May-Grünwald-Giemsa/Pappenheim stain. 250×250. Bone marrow aspirate smear: 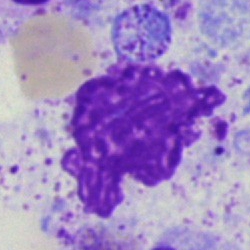Q: What is shown here?
A: An artefact.